400 by 400 pixels. Peripheral blood film: 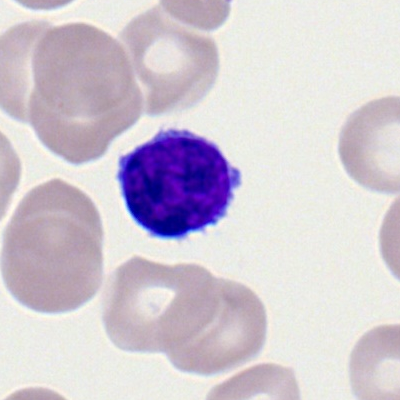

Specimen: peripheral blood smear.
Morphological class: lymphocyte.
Lineage: lymphoid.